Bone marrow aspirate smear — 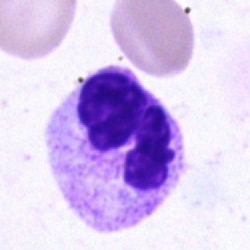 This is a segmented neutrophil.